Bone marrow aspirate smear. May-Grünwald-Giemsa stain.
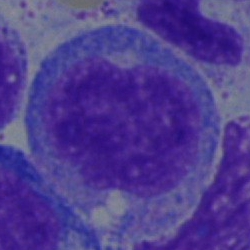
The cell shown is a promyelocyte.